Bone marrow aspirate smear — 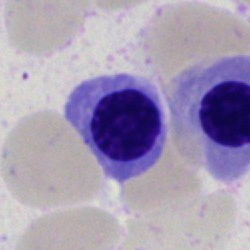
Specimen: bone marrow aspirate smear.
Classification: normoblast.
Lineage: erythroid.